Peripheral blood film
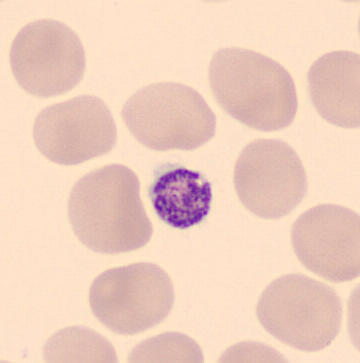
{"cell_type": "platelet (thrombocyte)"}